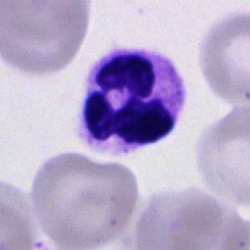

Morphological class: segmented neutrophil.